Bone marrow smear · MGG-stained: 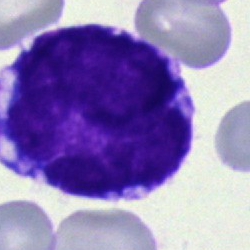{"cell_type": "blast cell"}